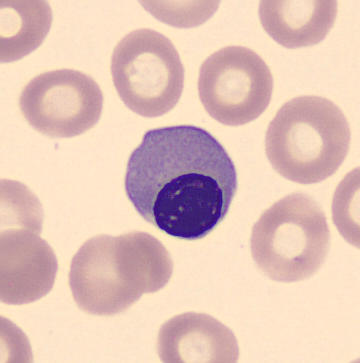
Image: Peripheral blood smear · MGG stain · imaged on a CellaVision DM96 analyser. Q: What is the morphological classification of this cell?
A: This is a normoblast.